Bone marrow aspirate smear.
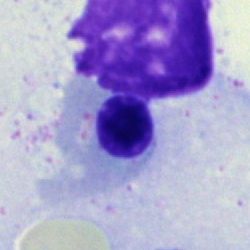Specimen: bone marrow aspirate smear.
Classification: erythroblast.
Lineage: erythroid.